250×250; bone marrow smear
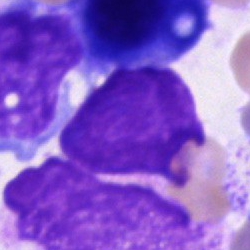 Classification — artifact.